Bone marrow smear · 250×250 px · 40× objective, oil immersion — 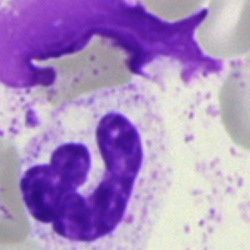
Morphology → neutrophil (segmented).